Peripheral blood smear; 100× oil immersion; Romanowsky-stained:
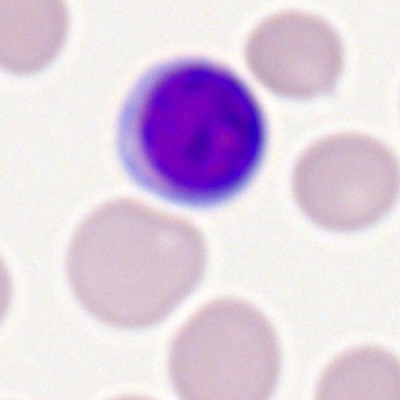 A typical lymphocyte.